Peripheral blood film
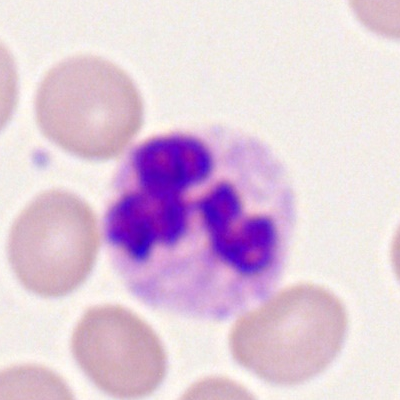
Polymorphonuclear neutrophil.